Bone marrow aspirate smear — 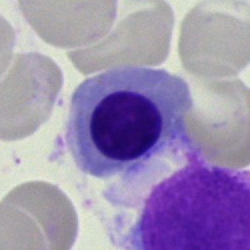

Q: What is the morphological classification of this cell?
A: Nucleated red cell.